MGG-stained. Peripheral blood smear.
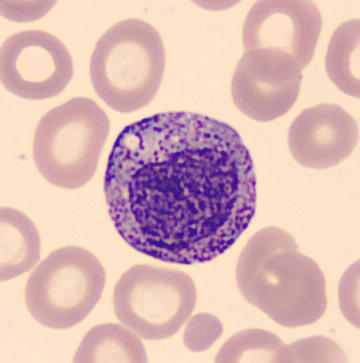

Q: What is the morphological classification of this cell?
A: This is a myelocyte.